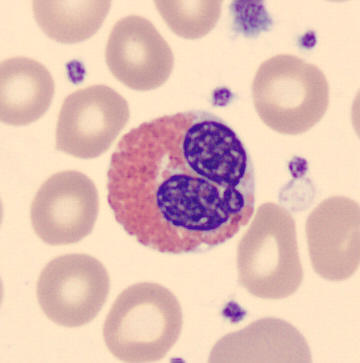The cell shown is an eosinophilic granulocyte.

Peripheral blood film.